Bone marrow smear — 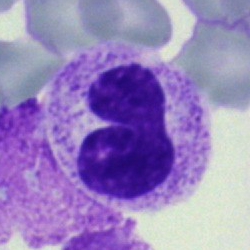 Specimen: bone marrow smear.
Classification: segmented neutrophil.
Lineage: myeloid.